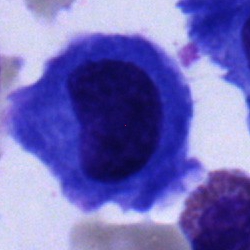

Q: What is the morphological classification of this cell?
A: It is a plasmacyte.